Bone marrow smear.
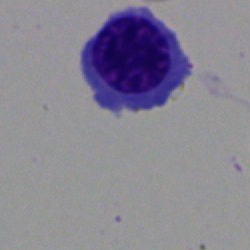
This is a normoblast.